Bone marrow aspirate smear — 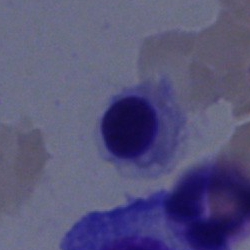
This is a normoblast.